Bone marrow aspirate smear: 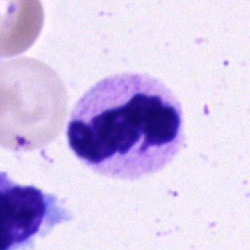
Morphology consistent with a polymorphonuclear neutrophil.